Bone marrow smear — 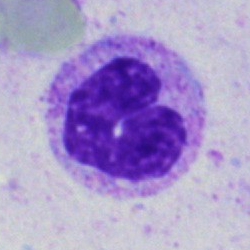

The classification is neutrophil (band).